Bone marrow aspirate smear — 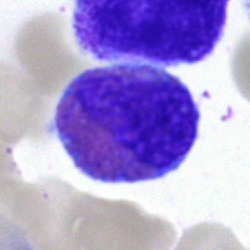
Morphological class = eosinophil.